Peripheral blood smear:
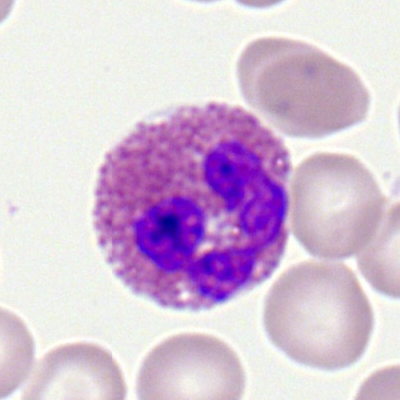Showing an eosinophil.